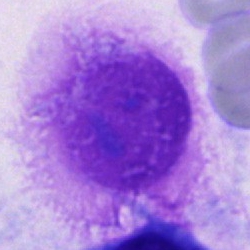
Specimen: bone marrow smear.
Cell: other cell.